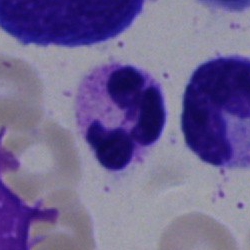
Impression → segmented neutrophil.